Bone marrow smear
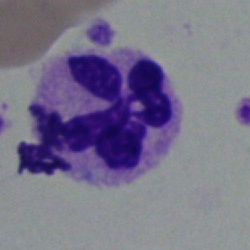Impression — neutrophil (segmented).